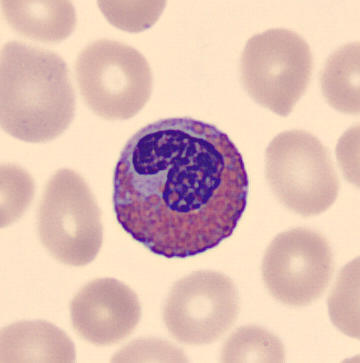Peripheral blood smear. Q: What is this?
A: An eosinophilic granulocyte.